Bone marrow smear: 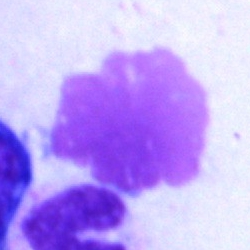
The morphological class is artifact.